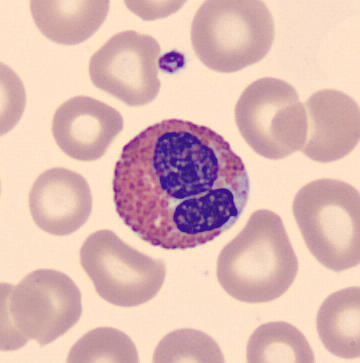
Peripheral blood smear.
{"cell_type": "eosinophil"}